Bone marrow smear; 40× objective, oil immersion:
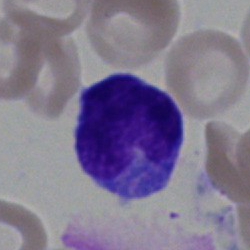
Morphology → lymphocyte.